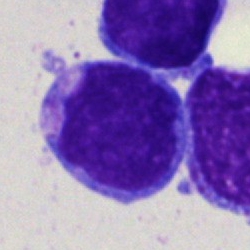
Single-cell crop from a bone marrow smear: blast.